Field centered on one cell; peripheral blood smear — 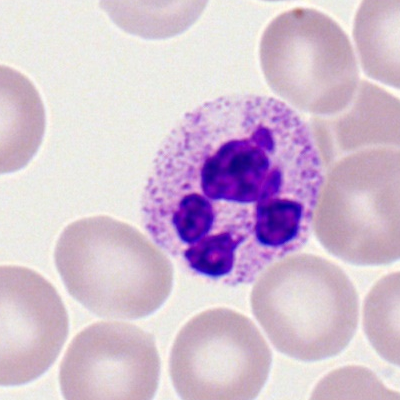Morphological class = polymorphonuclear neutrophil.